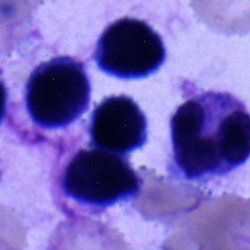 Cell at the center identified as a lymphocyte.